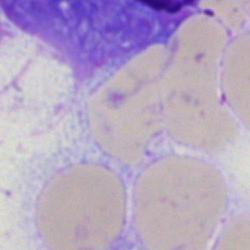This is an artefact.